Bone marrow aspirate smear: 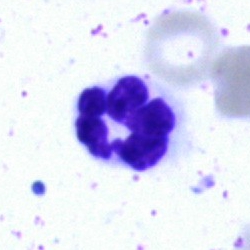
Morphology consistent with a polymorphonuclear neutrophil.